Peripheral blood film.
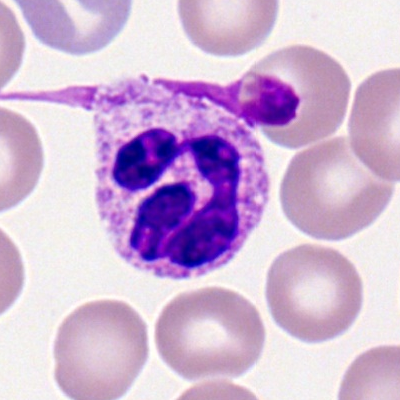 Specimen: peripheral blood smear.
Classification: polymorphonuclear neutrophil.
Lineage: myeloid.